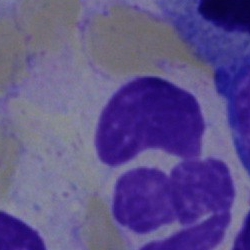

The cell type is artefact.